Peripheral blood film · 400×400 px · cropped around one cell:
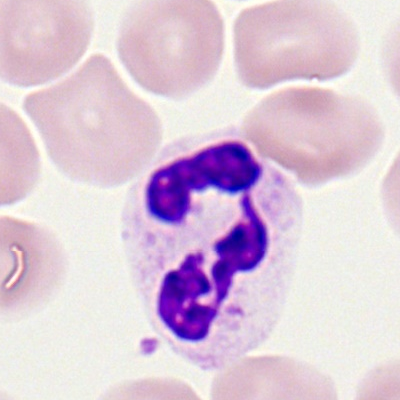Neutrophil (segmented).